Bone marrow aspirate smear. Pappenheim-stained. 250×250 — 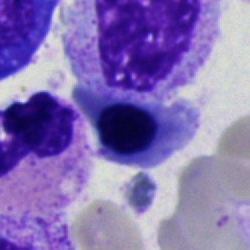
Q: What is the morphological classification of this cell?
A: This is a normoblast.